Bone marrow smear
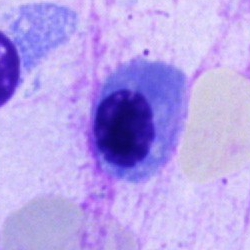

Classification — nucleated red blood cell.